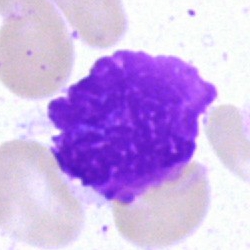 Specimen: bone marrow aspirate smear.
Cell: artefact.